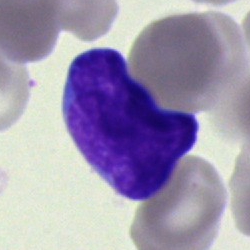The cell is blast.